Field centered on one cell · bone marrow aspirate smear · brightfield, 40× oil-immersion objective: 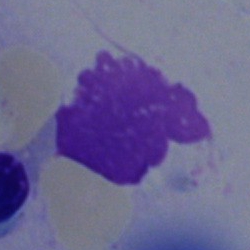 Q: What is shown here?
A: It is an artifact.